May-Grünwald-Giemsa stain · bone marrow aspirate smear · brightfield microscopy, 40× oil immersion
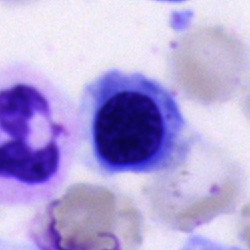 Q: What is the morphological classification of this cell?
A: An erythroblast.